May-Grünwald-Giemsa stain · 40× oil immersion · bone marrow aspirate smear: 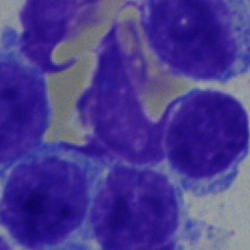Specimen: bone marrow aspirate smear.
Classification: lymphocyte.
Lineage: lymphoid.